Bone marrow aspirate smear; Pappenheim-stained: 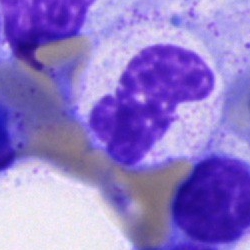 Specimen: bone marrow smear.
Cell type: neutrophil (segmented).
Lineage: myeloid.